Brightfield, 40× oil-immersion objective · bone marrow smear: 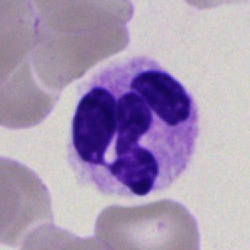 The classification is neutrophil (segmented).